Bone marrow aspirate smear
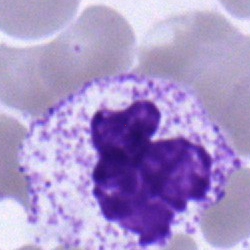Specimen: bone marrow aspirate smear.
Classification: polymorphonuclear neutrophil.